Bone marrow aspirate smear:
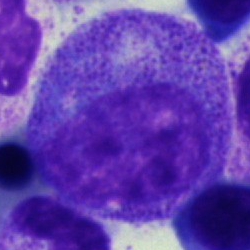Classification — promyelocyte.